Bone marrow aspirate smear: 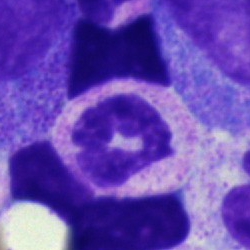
{"cell_type": "neutrophil (segmented)", "lineage": "myeloid"}